Brightfield microscopy, 40× oil immersion. Pappenheim-stained. Bone marrow smear:
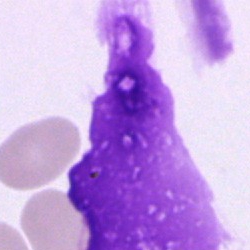 This is an artifact.